Bone marrow aspirate smear — 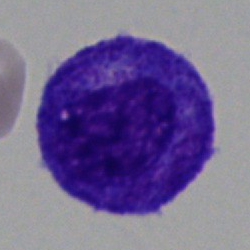 Specimen: bone marrow smear.
Cell type: progranulocyte.